Peripheral blood film
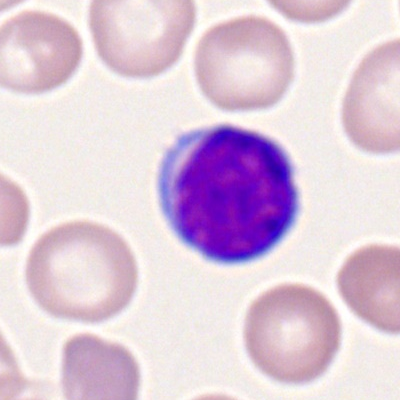

Classification — lymphocyte.